Bone marrow smear:
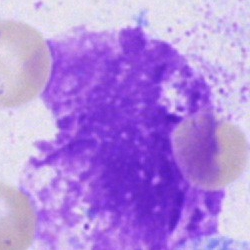 Morphology consistent with an artefact.